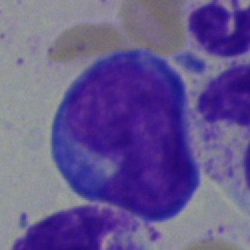Specimen: bone marrow smear.
Morphological class: blast cell.